Bone marrow smear — 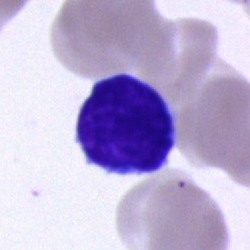 Q: What is the morphological classification of this cell?
A: It is a lymphocyte.